Bone marrow smear
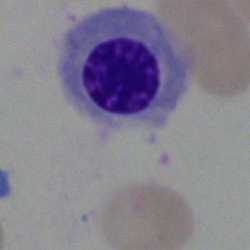 Specimen: bone marrow aspirate smear.
Morphological class: nucleated red cell.
Lineage: erythroid.